Bone marrow smear. Single-cell crop.
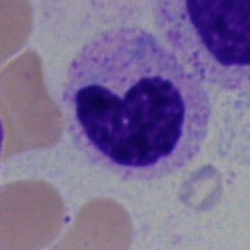

Morphology → band-form neutrophil.